May-Grünwald-Giemsa/Pappenheim stain · 40× objective, oil immersion · bone marrow aspirate smear:
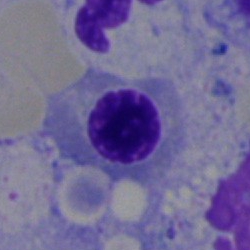

Specimen: bone marrow aspirate smear.
Cell: erythroblast.
Lineage: erythroid.